Bone marrow aspirate smear
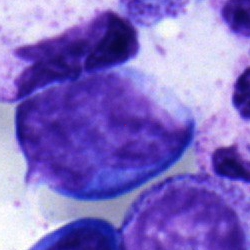

The cell is blast cell.